Bone marrow aspirate smear. May-Grünwald-Giemsa stain — 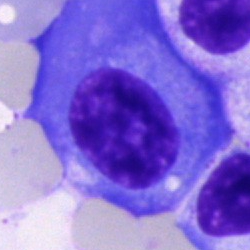
{"cell_type": "plasmacyte"}